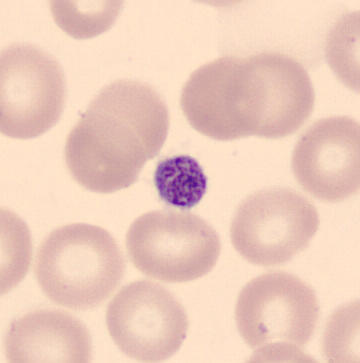

Peripheral blood film.

The morphological class is platelet (thrombocyte).